Peripheral blood smear.
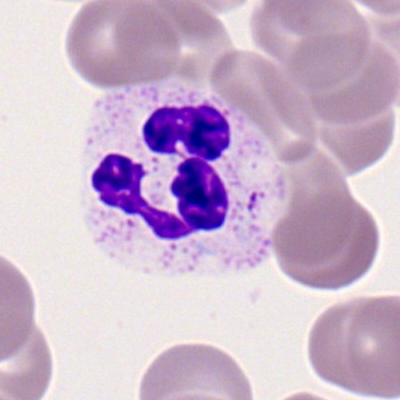{"cell_type": "neutrophil (segmented)", "lineage": "myeloid"}